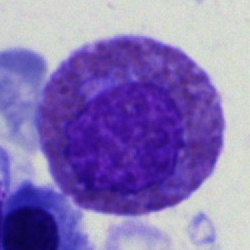 Q: What is shown here?
A: It is an eosinophil.